Bone marrow smear. Image size 250×250: 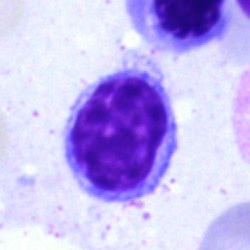

Classification: lymphocyte.